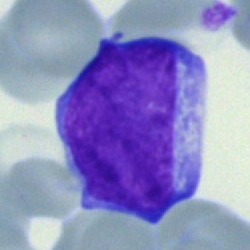The cell shown is an immature lymphocyte.